250 by 250 pixels; bone marrow smear — 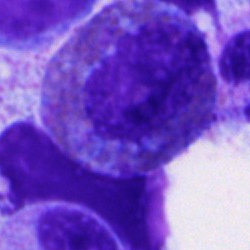
{"cell_type": "eosinophil", "lineage": "myeloid"}